Image size 250×250 · bone marrow aspirate smear: 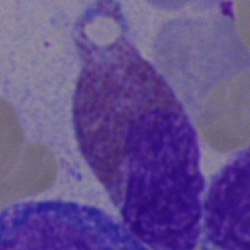
The cell is eosinophilic granulocyte.